Bone marrow smear: 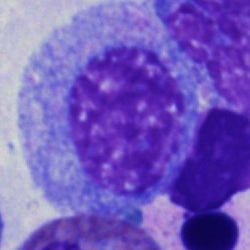Classification: promyelocyte.